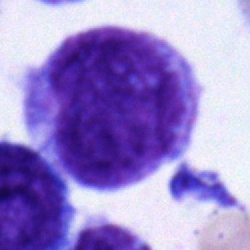
Cell at the center identified as a monocyte.